Bone marrow smear.
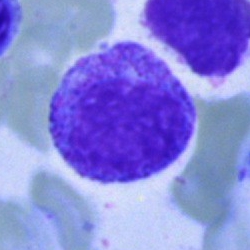
The classification is myelocyte.